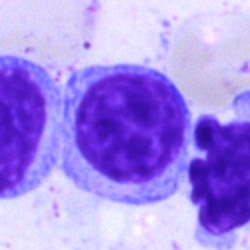

The cell shown is a lymphocyte.